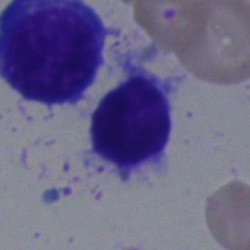 Cell — lymphocyte.